Bone marrow smear: 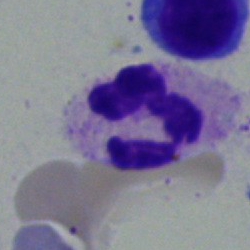
Morphological class: polymorphonuclear neutrophil.